Bone marrow smear; May-Grünwald-Giemsa stain:
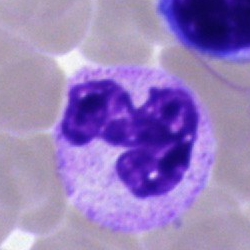A neutrophil (segmented).